May-Grünwald-Giemsa stain · bone marrow smear · brightfield microscopy, 40× oil immersion.
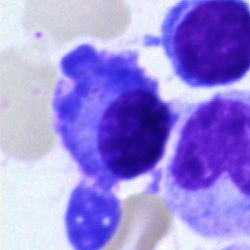Specimen: bone marrow smear.
Morphological class: plasma cell.